May-Grünwald-Giemsa/Pappenheim stain · image size 250×250 · bone marrow aspirate smear.
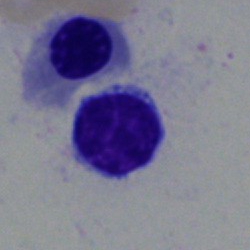The morphological class is lymphocyte.